Bone marrow aspirate smear:
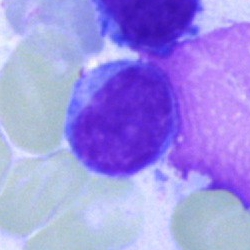Lymphocyte.